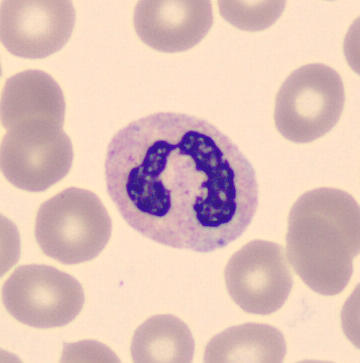Classification — segmented neutrophil.